Single-cell crop. Bone marrow aspirate smear.
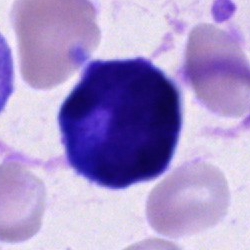 Morphology consistent with an unidentifiable cell.